Bone marrow smear; Pappenheim-stained; 40× objective, oil immersion:
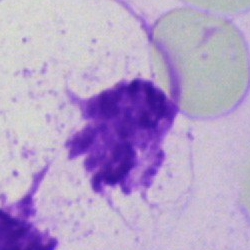Morphology consistent with an artifact.